Cropped around one cell; bone marrow smear; 40× oil immersion
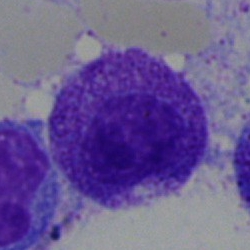Q: What is the morphological classification of this cell?
A: A myelocyte.